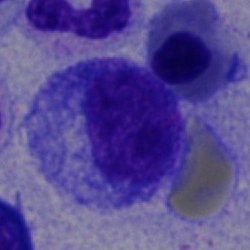

Cell at the center identified as a progranulocyte.